Bone marrow aspirate smear:
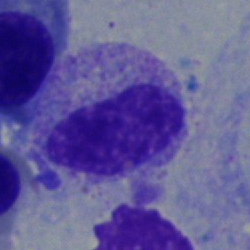
Morphological class — metamyelocyte.